Bone marrow aspirate smear; May-Grünwald-Giemsa/Pappenheim stain.
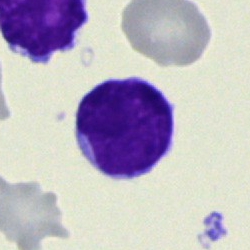
The cell shown is a lymphocyte.